250 by 250 pixels. Bone marrow aspirate smear:
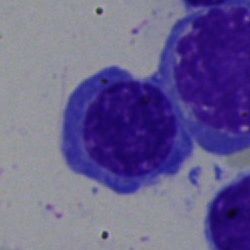 Q: What cell is this?
A: Nucleated red cell.